250×250 px · bone marrow aspirate smear · May-Grünwald-Giemsa/Pappenheim stain:
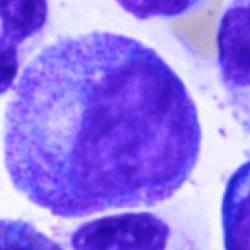
Morphological class — progranulocyte.